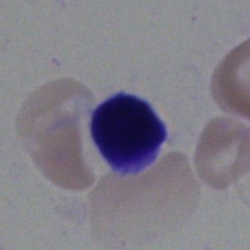Q: What is shown here?
A: Lymphocyte.